Bone marrow smear
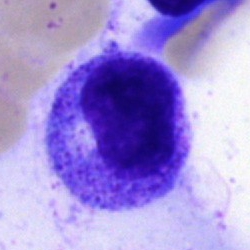
Morphology consistent with a promyelocyte.